Field centered on one cell; bone marrow aspirate smear; 250 by 250 pixels.
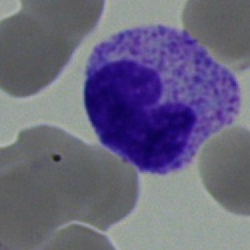 A neutrophil (band).